Field centered on one cell. Bone marrow aspirate smear: 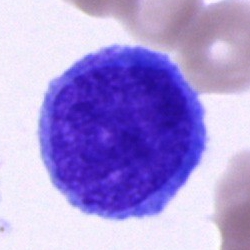

Q: What is the morphological classification of this cell?
A: It is a blast.